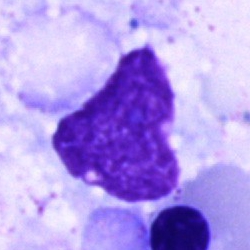

This is an artefact.